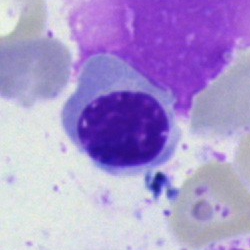The cell shown is an erythroblast.